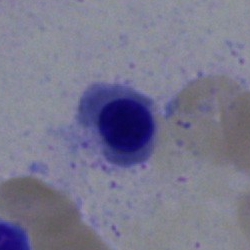
Morphology consistent with an erythroblast.